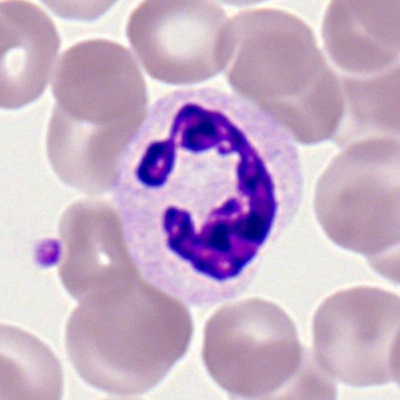
Cell = neutrophil (segmented).